Field centered on one cell · bone marrow smear
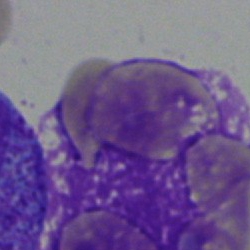

Impression — artefact.